Bone marrow smear · 40× oil immersion · 250×250 px.
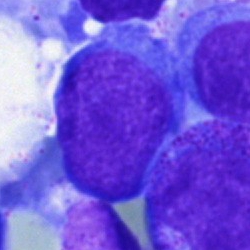 Morphology consistent with a blast cell.